Bone marrow aspirate smear:
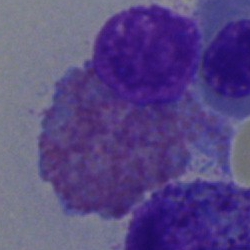
The cell shown is an eosinophilic granulocyte.